Bone marrow aspirate smear — 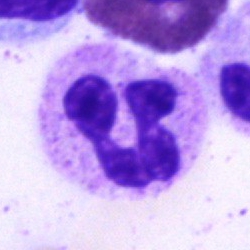 Showing a segmented neutrophil.